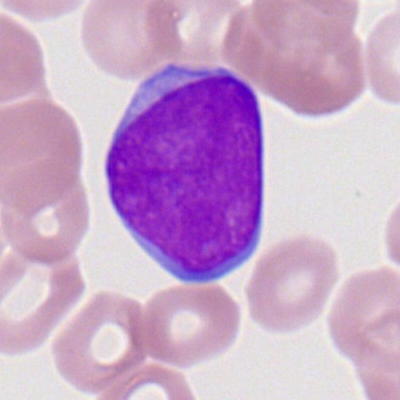

Peripheral blood film, cell at the center — myeloid blast.